Bone marrow smear: 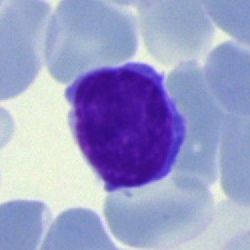
Q: What is shown here?
A: A lymphocyte.